Bone marrow smear.
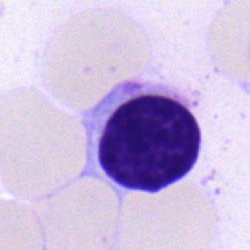Cell type — lymphocyte.